Bone marrow smear — 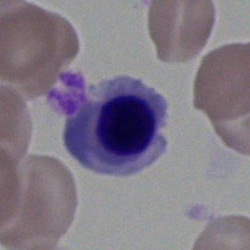

Specimen: bone marrow smear.
Classification: nucleated red cell.
Lineage: erythroid.